MGG-stained. Bone marrow aspirate smear: 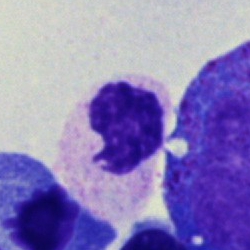Morphological class = neutrophil (segmented).